Bone marrow aspirate smear · brightfield microscopy, 40× oil immersion · 250 by 250 pixels — 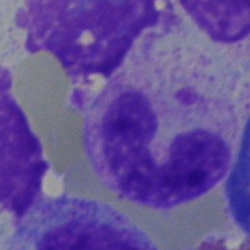 Morphology — segmented neutrophil.